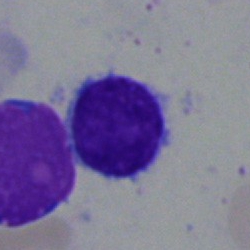

Specimen: bone marrow aspirate smear.
Cell: lymphocyte.
Lineage: lymphoid.